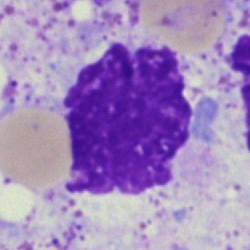

Bone marrow smear showing an artifact.